Bone marrow smear:
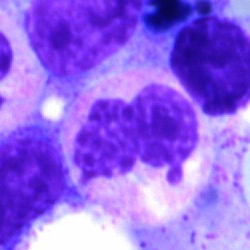Morphological class — neutrophil (segmented).